Bone marrow smear — 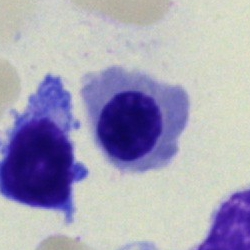 Q: What type of cell is this?
A: An erythroblast.